Bone marrow smear · image size 250×250
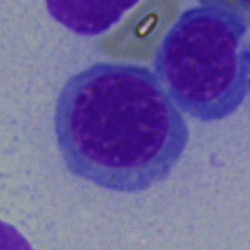

Specimen: bone marrow smear.
Cell type: nucleated red cell.